Bone marrow aspirate smear — 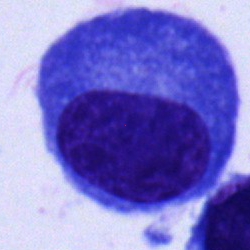Impression — plasmacyte.